Bone marrow aspirate smear — 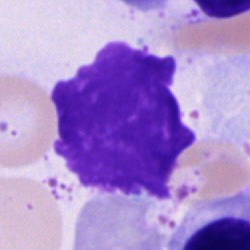Showing an artifact.